Peripheral blood smear
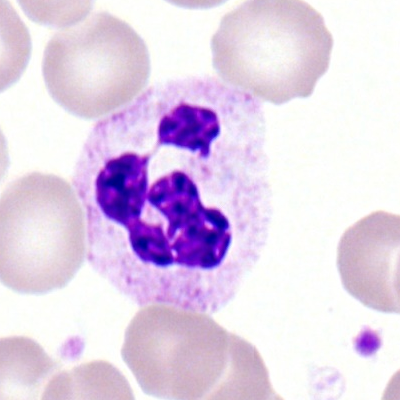

Classification: neutrophil (segmented).